Bone marrow aspirate smear · brightfield, 40× oil-immersion objective:
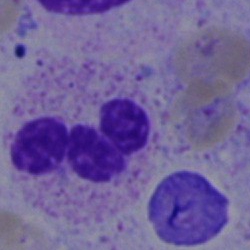 This is a polymorphonuclear neutrophil.